May-Grünwald-Giemsa/Pappenheim stain · bone marrow smear:
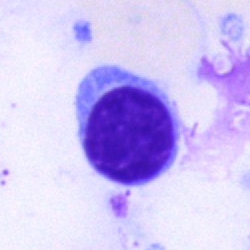 Morphology consistent with a lymphocyte.